Bone marrow aspirate smear; 250 by 250 pixels
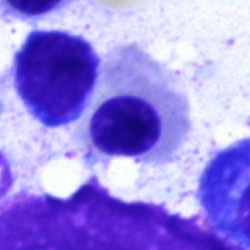 Showing a nucleated red cell.